Bone marrow aspirate smear · Pappenheim-stained
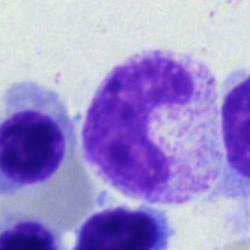Morphology → neutrophil (band).